Peripheral blood film.
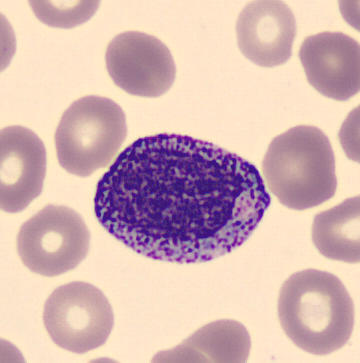

The morphological class is promyelocyte.